Image size 250×250; bone marrow smear: 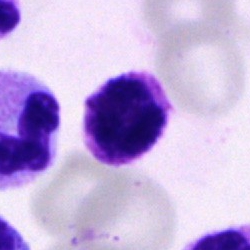Morphology consistent with a basophil.